Bone marrow aspirate smear — 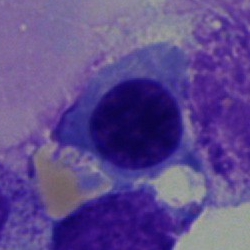

Q: What is the morphological classification of this cell?
A: A nucleated red blood cell.